MGG-stained · bone marrow aspirate smear
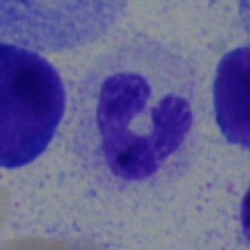 Cell = neutrophil (segmented).